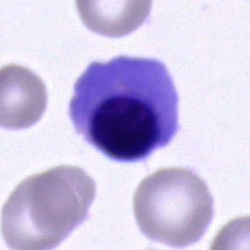 Q: Identify the cell.
A: It is a normoblast.